Bone marrow aspirate smear.
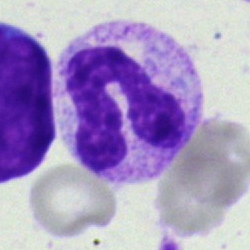Morphological class — polymorphonuclear neutrophil.